Bone marrow aspirate smear. Cropped around one cell.
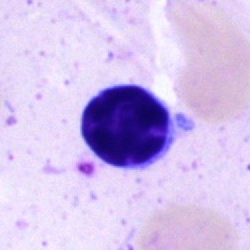

Showing a lymphocyte.